Bone marrow smear. May-Grünwald-Giemsa/Pappenheim stain.
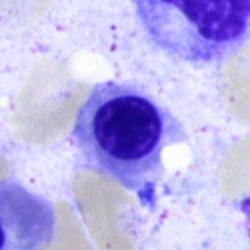

Morphology — erythroblast.